Bone marrow smear:
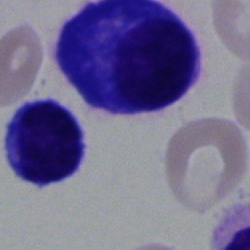

Morphology — plasmacyte.